Bone marrow smear · 250×250 — 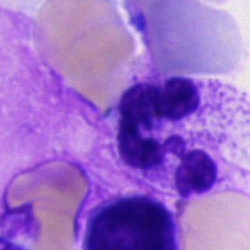 Cell at the center identified as a segmented neutrophil.